Bone marrow aspirate smear
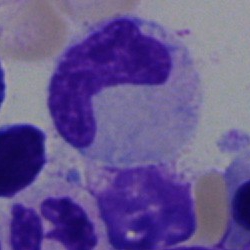

Cell type: band neutrophil.